Bone marrow smear. 250×250 px: 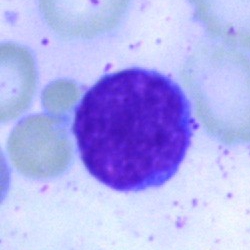 Showing a lymphocyte.